250×250 px · bone marrow smear
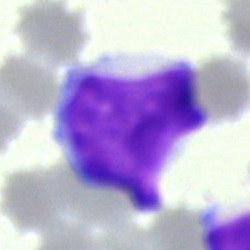Showing a lymphocyte.